Bone marrow smear:
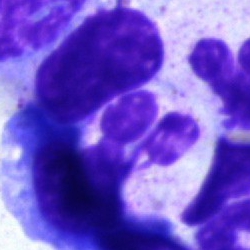This is a neutrophil (segmented).